250×250 px. Bone marrow aspirate smear. Field centered on one cell: 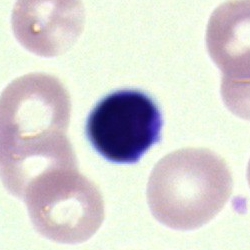
An artefact.